MGG-stained · bone marrow aspirate smear: 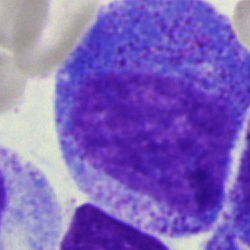Specimen: bone marrow smear.
Cell type: progranulocyte.